40× oil immersion · bone marrow aspirate smear — 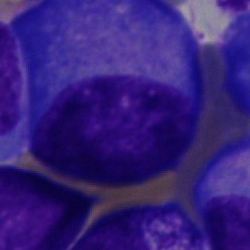

Impression — plasmacyte.